40× oil immersion · bone marrow aspirate smear · cropped around one cell.
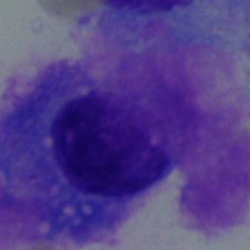 Q: What cell is this?
A: It is a plasma cell.